Bone marrow aspirate smear. 250×250
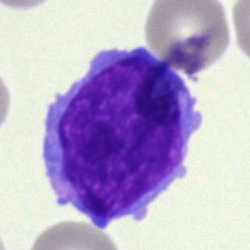

Cell type — blast.